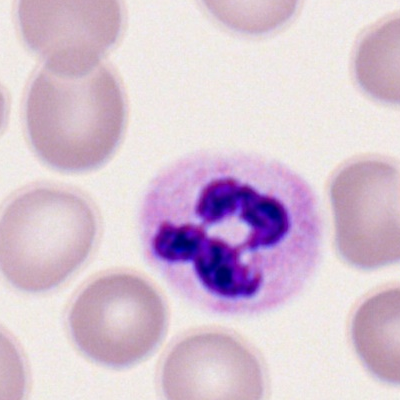
Cell — segmented neutrophil.